Image size 250×250; cropped around one cell; bone marrow aspirate smear.
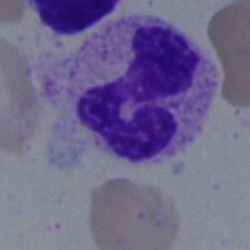

Morphology consistent with a neutrophil (segmented).